40× objective, oil immersion · bone marrow aspirate smear
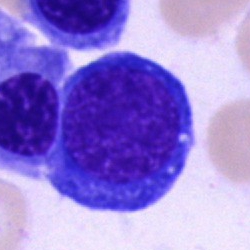

Morphology consistent with a normoblast.